Brightfield, 100× oil-immersion objective; peripheral blood smear: 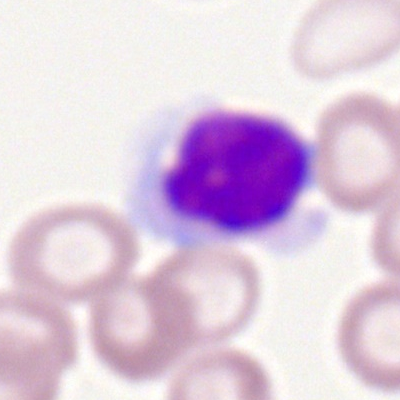
Cell type: lymphocyte.